400 by 400 pixels · peripheral blood film — 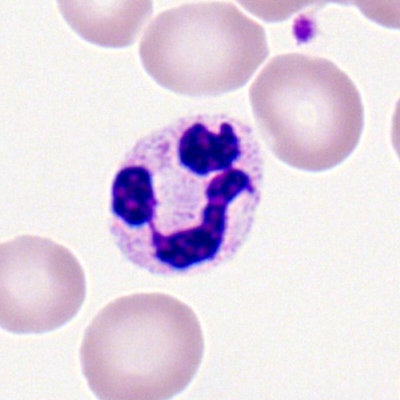

The cell is polymorphonuclear neutrophil.